Bone marrow aspirate smear. 250×250. Pappenheim-stained — 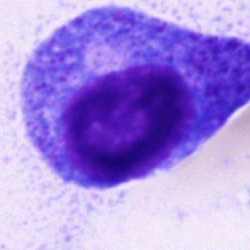
A progranulocyte.